Bone marrow aspirate smear — 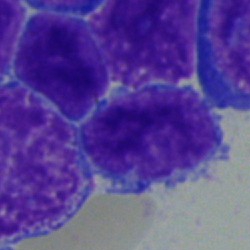 Morphology — blast.